Bone marrow smear
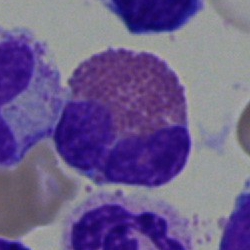Impression → eosinophil.